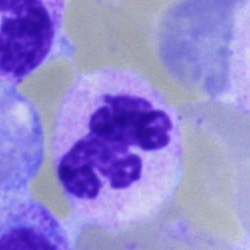

Showing a neutrophil (segmented).